Peripheral blood film — 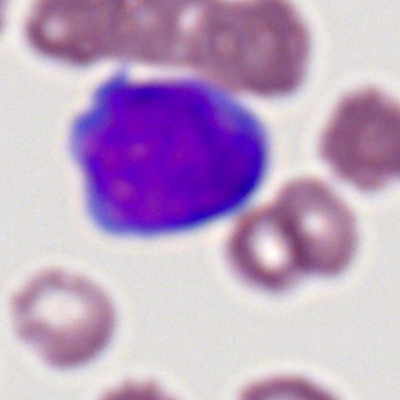
A myeloblast.